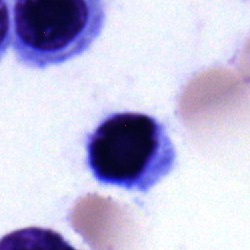

{"cell_type": "lymphocyte", "lineage": "lymphoid"}